Bone marrow aspirate smear.
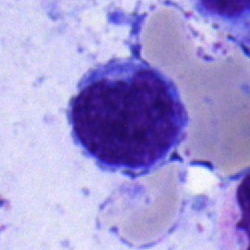

A lymphocyte.